Bone marrow smear
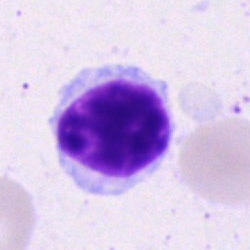
Q: What cell is this?
A: Lymphocyte.